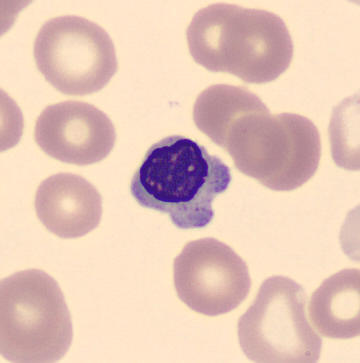

Specimen: peripheral blood film.
Cell: nucleated red blood cell.